Bone marrow smear
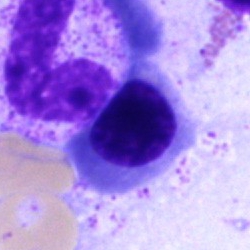

Specimen: bone marrow smear.
Cell: nucleated red blood cell.
Lineage: erythroid.